Bone marrow aspirate smear:
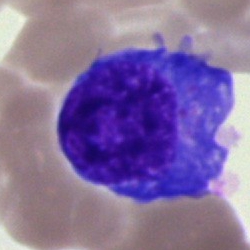Q: Identify the cell.
A: It is a plasmacyte.